Peripheral blood film: 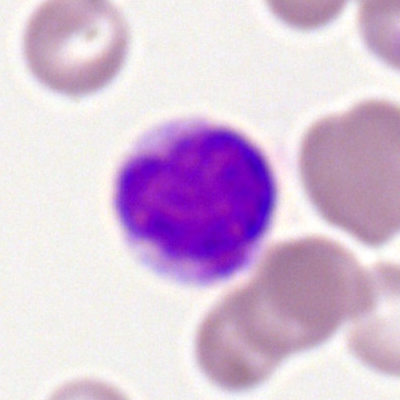The cell is typical lymphocyte.